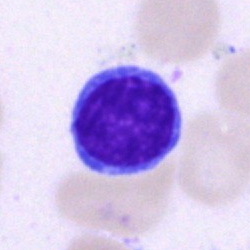

Showing a lymphocyte.